Bone marrow smear · brightfield, 40× oil-immersion objective · May-Grünwald-Giemsa/Pappenheim stain — 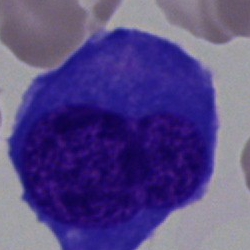

Morphological class = nucleated red cell.